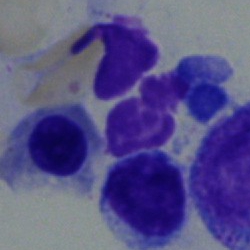Q: Which cell type is shown here?
A: It is a segmented neutrophil.